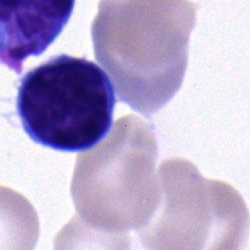
A lymphocyte on a bone marrow smear.